Cropped around one cell; bone marrow smear — 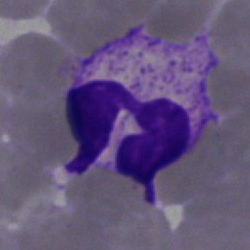

Impression → polymorphonuclear neutrophil.